May-Grünwald-Giemsa/Pappenheim stain; bone marrow smear:
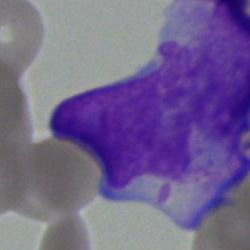 Specimen: bone marrow aspirate smear.
Cell: blast cell.